Bone marrow aspirate smear · 40× oil immersion · cell of interest centered in the field
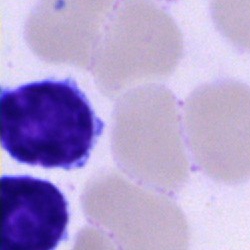Q: What type of cell is this?
A: It is a lymphocyte.